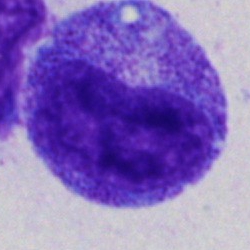The cell is myelocyte.